Brightfield, 40× oil-immersion objective · cropped around one cell · bone marrow aspirate smear: 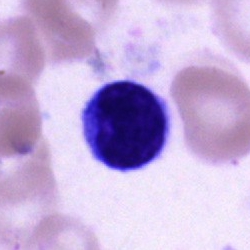Cell at the center identified as a lymphocyte.